Bone marrow aspirate smear
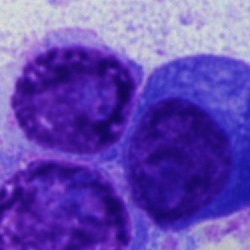 Classification: plasma cell.